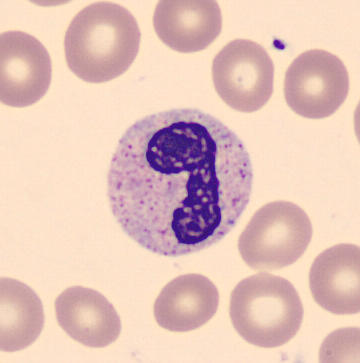 Q: What type of cell is this?
A: A stab cell.